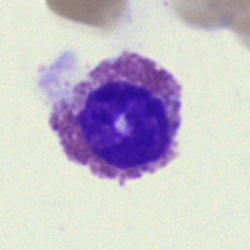
Q: What is shown here?
A: It is an eosinophil.